Field centered on one cell. Bone marrow smear. Image size 250×250:
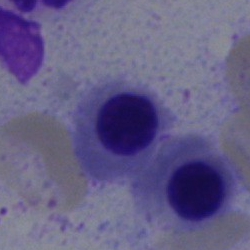 Morphology → erythroblast.